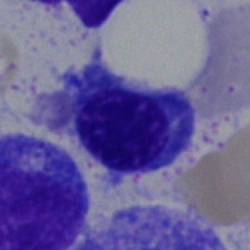
Q: Which cell type is shown here?
A: It is a normoblast.